Peripheral blood smear
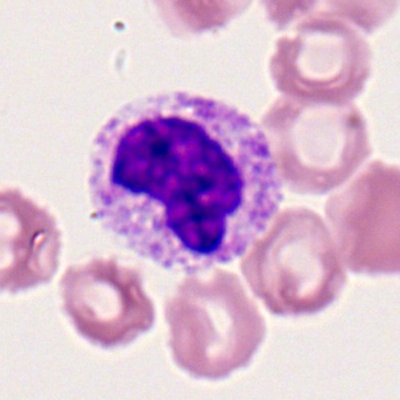

Specimen: peripheral blood film.
Classification: segmented neutrophil.
Lineage: myeloid.